Bone marrow aspirate smear
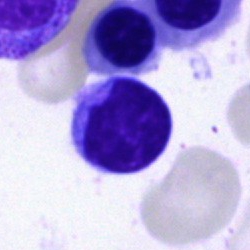

The cell shown is a lymphocyte.